Cropped around one cell · bone marrow aspirate smear · Pappenheim-stained
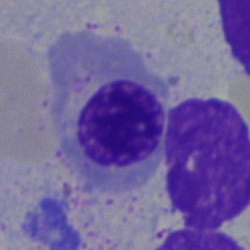

Classification = nucleated red blood cell.